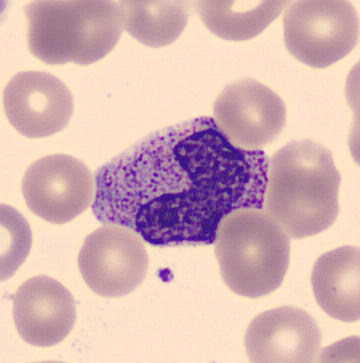
Specimen: peripheral blood film.
Cell: metamyelocyte.
Lineage: myeloid.